Bone marrow smear:
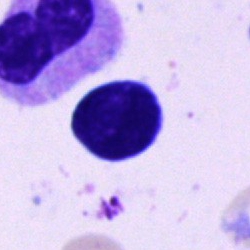

Cell: lymphocyte.